Bone marrow smear; 250×250 px
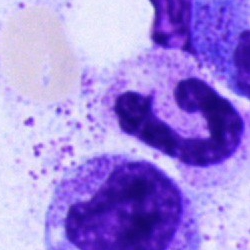

Morphology consistent with a segmented neutrophil.